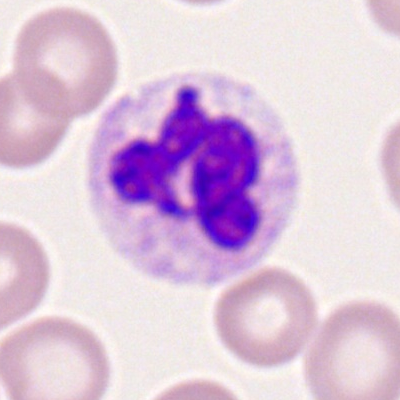

Impression → polymorphonuclear neutrophil.